May-Grünwald-Giemsa/Pappenheim stain · bone marrow smear · 250×250.
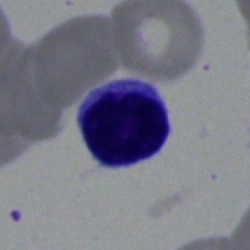 Cell = lymphocyte.